Peripheral blood smear; field centered on one cell
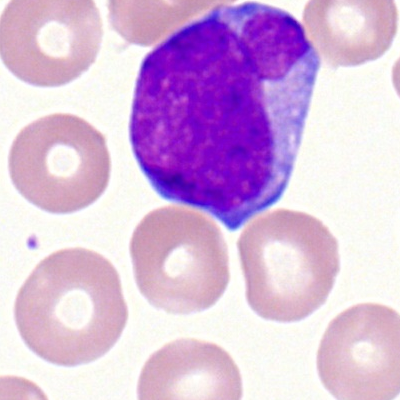

A myeloblast.